Bone marrow smear: 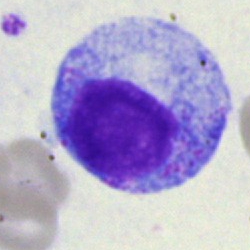
Q: Identify the cell.
A: Progranulocyte.